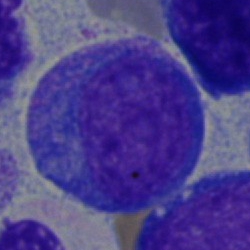The morphological class is progranulocyte.